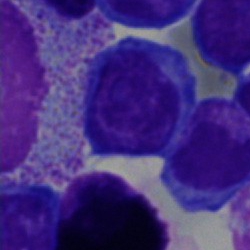 Cell type = lymphocyte.